Bone marrow smear — 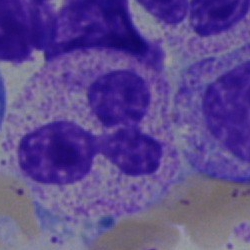

Impression — neutrophil (segmented).